Peripheral blood smear.
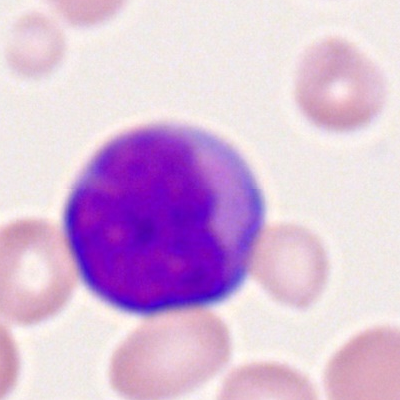 This is a myeloid blast.